Bone marrow aspirate smear. Single-cell crop
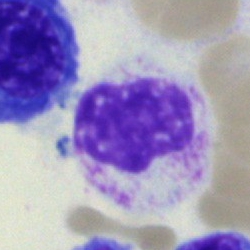Q: What is the morphological classification of this cell?
A: It is a metamyelocyte.